Single-cell crop; bone marrow smear:
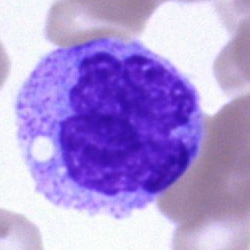

Specimen: bone marrow aspirate smear.
Morphological class: monocyte.
Lineage: myeloid.